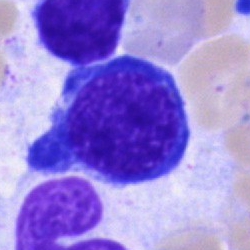 Specimen: bone marrow smear.
Cell: normoblast.